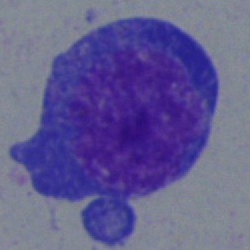
Impression — blast.